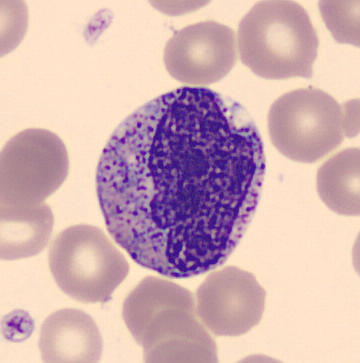Preparation: Peripheral blood smear.

Promyelocyte.